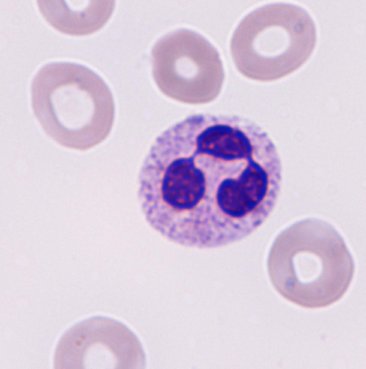 Specimen: peripheral blood smear.
Cell: neutrophilic granulocyte.